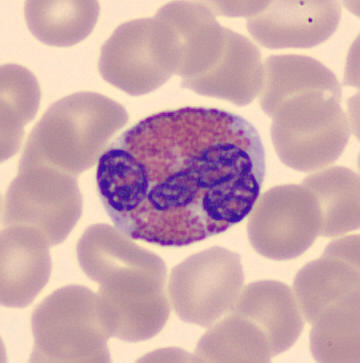
The cell shown is an eosinophil.

Preparation: Peripheral blood film.